Bone marrow aspirate smear: 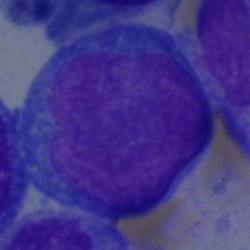A blast cell.